Bone marrow smear — 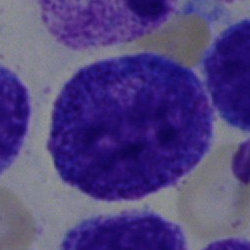
Classification: promyelocyte.